Bone marrow smear — 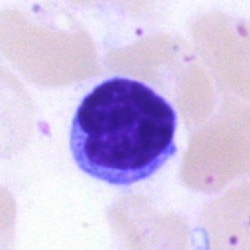
A lymphocyte.